Bone marrow smear.
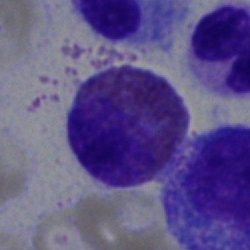
Cell at the center identified as an eosinophilic granulocyte.